Bone marrow aspirate smear · MGG-stained · cell of interest centered in the field
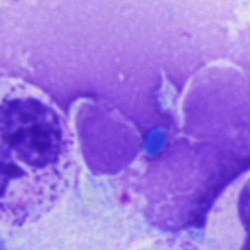

Cell at the center identified as an artefact.